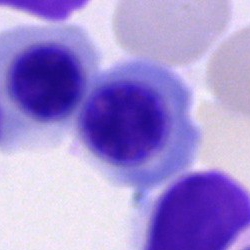 The cell is nucleated red cell.